Bone marrow aspirate smear.
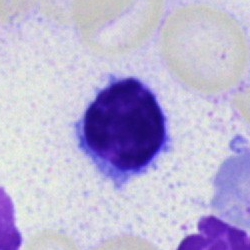

Cell: lymphocyte.